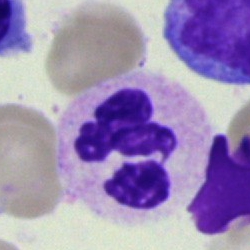 {"cell_type": "polymorphonuclear neutrophil", "lineage": "myeloid"}